MGG-stained; bone marrow smear
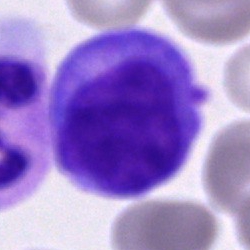

Impression → unidentifiable cell.